Bone marrow aspirate smear · Pappenheim-stained · field centered on one cell.
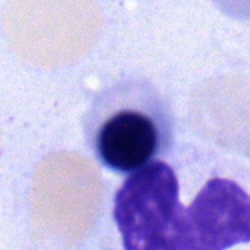
Impression → normoblast.